Image size 250×250; 40× objective, oil immersion; bone marrow aspirate smear:
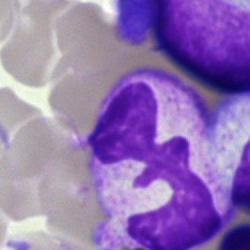 Showing a segmented neutrophil.